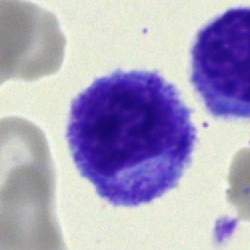 Bone marrow smear showing a lymphocyte.